Peripheral blood film — 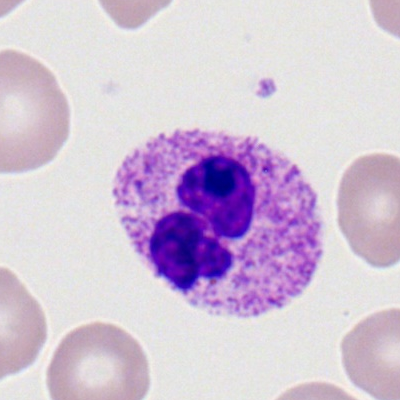

Morphology consistent with a segmented neutrophil.